40× objective, oil immersion · bone marrow smear · field centered on one cell:
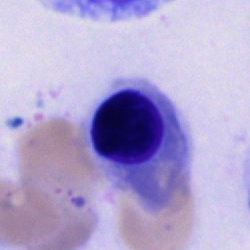Morphology → erythroblast.